250×250 px. Bone marrow smear.
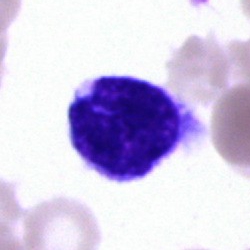Q: What is shown here?
A: This is a lymphocyte.